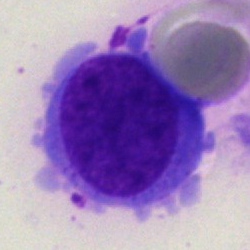

Q: Which cell type is shown here?
A: Lymphocyte.